Bone marrow smear. MGG-stained
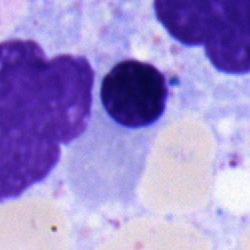Morphology consistent with a nucleated red blood cell.